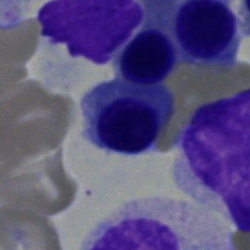 A nucleated red cell on a bone marrow smear.